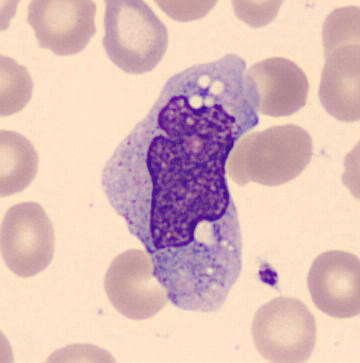

{"cell_type": "monocyte", "lineage": "myeloid"} May Grünwald-Giemsa stain. Single-cell crop. Peripheral blood film.